Peripheral blood film. Cell of interest centered in the field.
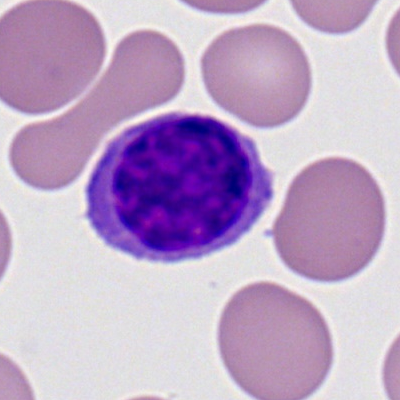The morphological class is typical lymphocyte.